May-Grünwald-Giemsa stain. Field centered on one cell. Bone marrow aspirate smear.
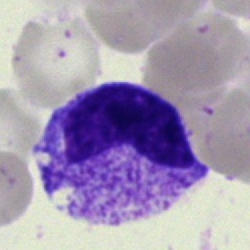 {"cell_type": "neutrophil (band)"}